Bone marrow smear; single-cell crop
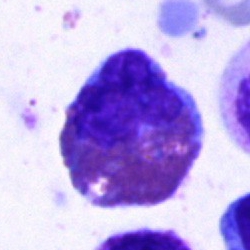
Cell type: eosinophilic granulocyte.